Bone marrow smear:
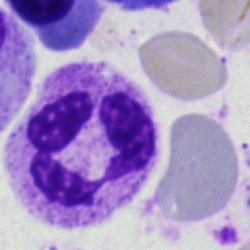

Cell at the center identified as a polymorphonuclear neutrophil.